250×250 px. Bone marrow aspirate smear
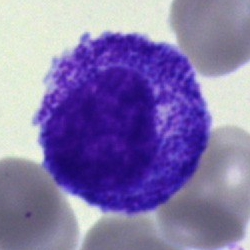Morphology → promyelocyte.